Bone marrow smear:
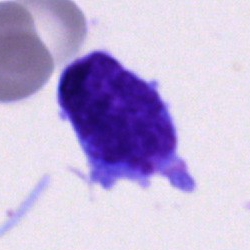

This is a blast.